Bone marrow smear.
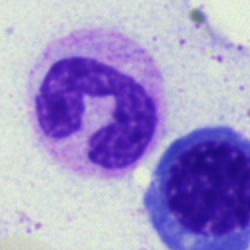
Classification: segmented neutrophil.